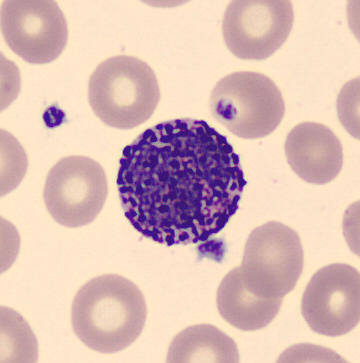Morphological class — basophilic granulocyte.